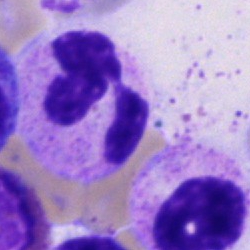
Classification: segmented neutrophil.